40× oil immersion. Bone marrow smear. 250 by 250 pixels:
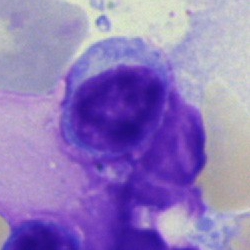Lymphocyte.